Bone marrow aspirate smear; brightfield microscopy, 40× oil immersion; Pappenheim-stained:
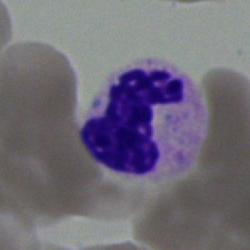 Q: What is shown here?
A: A neutrophil (segmented).